Bone marrow smear; cell of interest centered in the field.
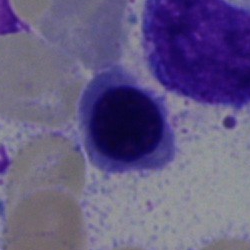 Q: What cell is this?
A: Normoblast.